250×250 px. Bone marrow smear:
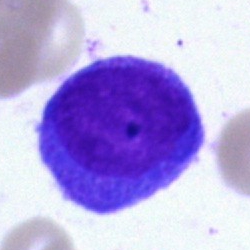 The cell shown is a blast.